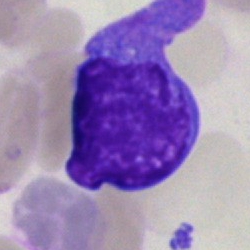 Cell — immature lymphocyte.